Cell of interest centered in the field; bone marrow smear:
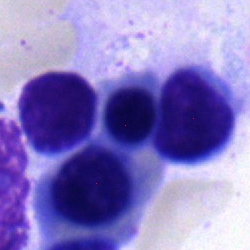Cell — nucleated red blood cell.